250×250 px · bone marrow aspirate smear · May-Grünwald-Giemsa/Pappenheim stain: 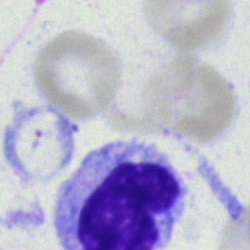
Morphological class = monocyte.